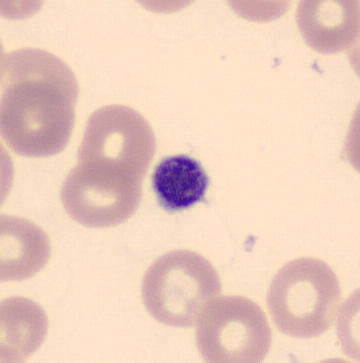 Identified as a platelet (thrombocyte).